Brightfield microscopy, 40× oil immersion. Bone marrow aspirate smear
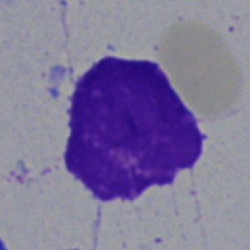
Q: What is shown here?
A: This is an artifact.